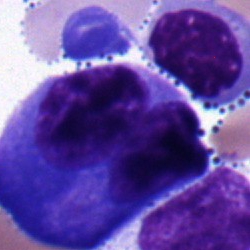This is a nucleated red cell.